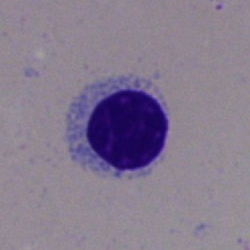 The cell shown is a lymphocyte.